Bone marrow aspirate smear.
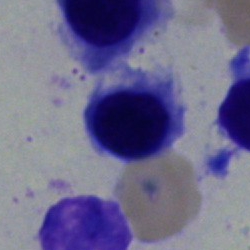
Morphology — erythroblast.